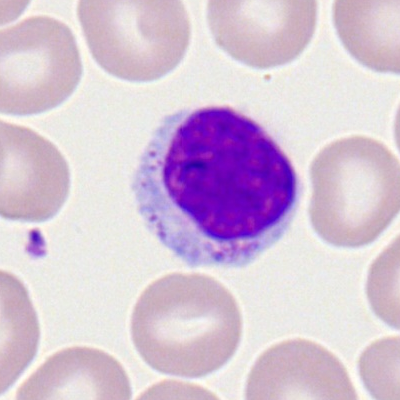Specimen: peripheral blood film.
Classification: typical lymphocyte.